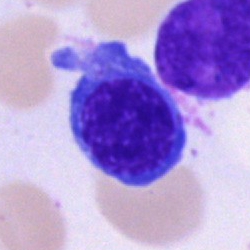
Morphology — nucleated red blood cell.